250×250 px · bone marrow smear — 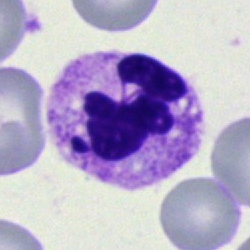 {"cell_type": "segmented neutrophil"}